Brightfield, 40× oil-immersion objective; bone marrow aspirate smear.
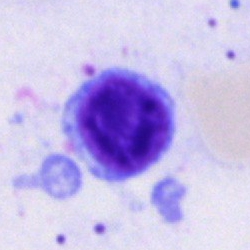
Impression → lymphocyte.